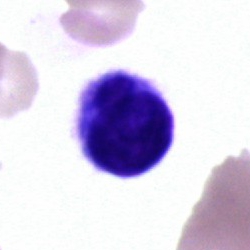Q: What is shown here?
A: A lymphocyte.